Field centered on one cell · bone marrow smear:
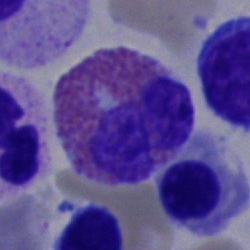Impression → eosinophilic granulocyte.